Bone marrow aspirate smear · 40× objective, oil immersion
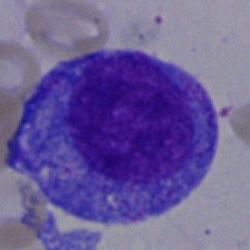 Showing a promyelocyte.